Cell of interest centered in the field; bone marrow smear; image size 250×250.
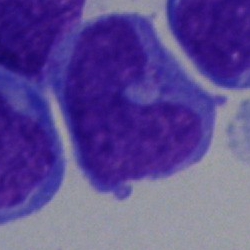

The classification is blast.